Cell of interest centered in the field; May-Grünwald-Giemsa stain; bone marrow aspirate smear.
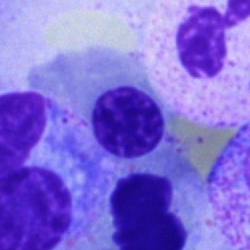
Specimen: bone marrow aspirate smear.
Morphological class: nucleated red blood cell.
Lineage: erythroid.